Bone marrow aspirate smear: 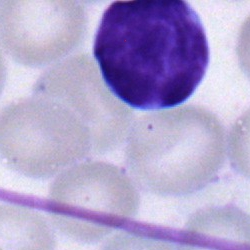Classification = lymphocyte.